Image size 250×250 · bone marrow aspirate smear — 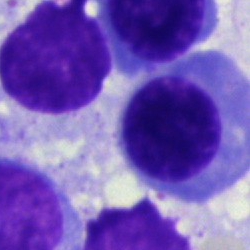

Erythroblast.